Bone marrow smear. 250 by 250 pixels. Brightfield microscopy, 40× oil immersion — 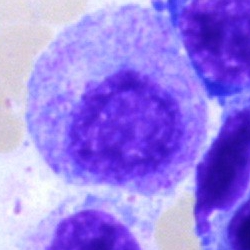 {"cell_type": "myelocyte"}